Peripheral blood smear. 400×400 px — 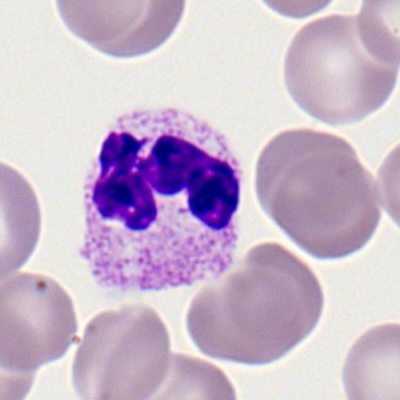 A segmented neutrophil.